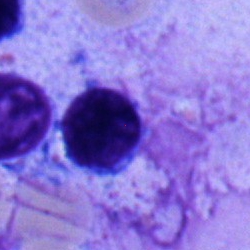 Cell at the center identified as a lymphocyte.